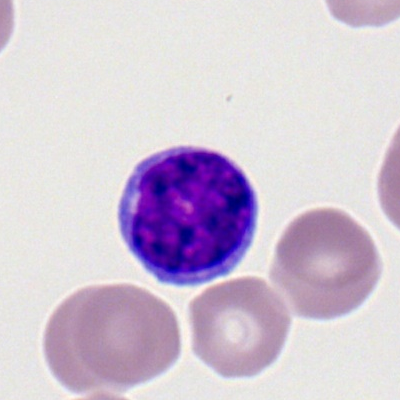

Q: What is shown here?
A: Lymphocyte.